Bone marrow smear: 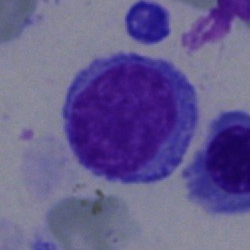 Morphological class — lymphocyte.